Bone marrow aspirate smear
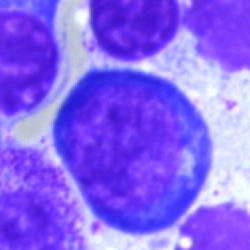Specimen: bone marrow smear.
Cell: erythroblast.